Bone marrow aspirate smear:
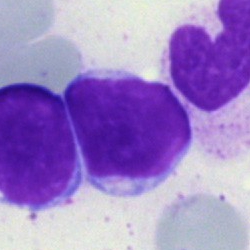

Q: What is the morphological classification of this cell?
A: This is a lymphocyte.